Bone marrow aspirate smear.
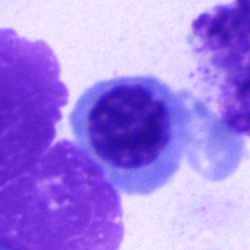
Q: What cell is this?
A: It is a nucleated red blood cell.